Bone marrow aspirate smear: 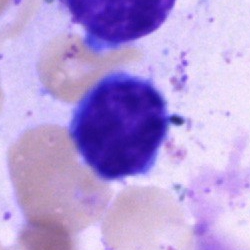
This is a lymphocyte.